Bone marrow smear:
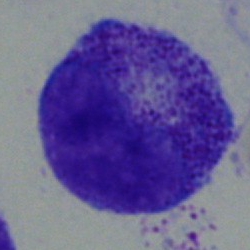
{"cell_type": "promyelocyte"}